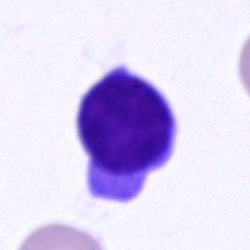A lymphocyte.